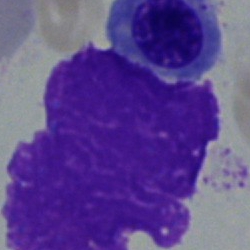

A nucleated red cell on a bone marrow smear.